Cropped around one cell. Bone marrow smear. 250×250: 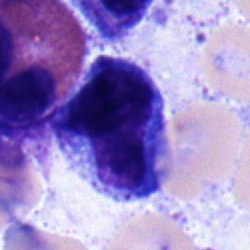Q: What type of cell is this?
A: This is a monocyte.